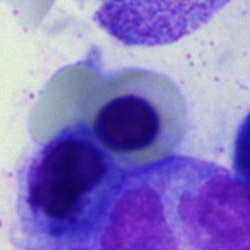 Q: What type of cell is this?
A: An erythroblast.